Bone marrow aspirate smear: 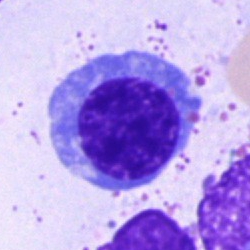 Classification = nucleated red blood cell.